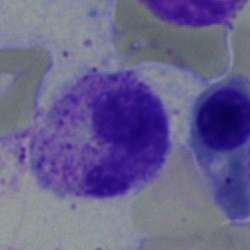Impression — band-form neutrophil.